Bone marrow smear
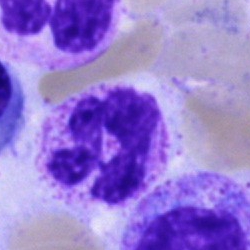Q: What is the morphological classification of this cell?
A: A polymorphonuclear neutrophil.